Bone marrow smear; image size 250×250:
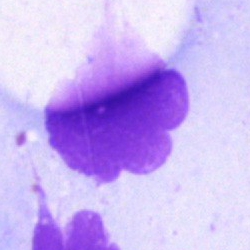 Cell = artefact.